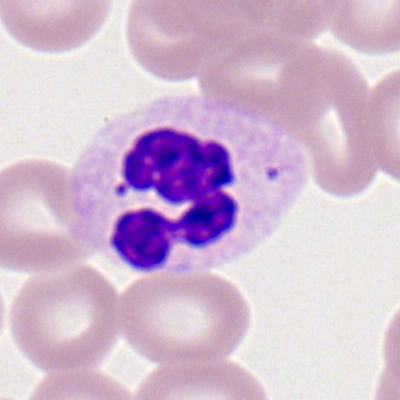The classification is segmented neutrophil.